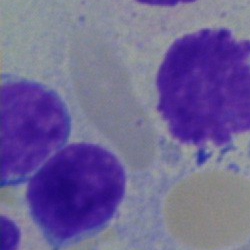
Q: Identify the cell.
A: Lymphocyte.